Cropped around one cell; bone marrow aspirate smear:
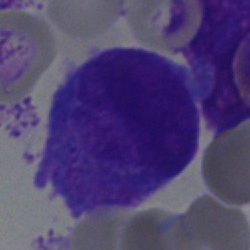 Morphology consistent with a blast cell.